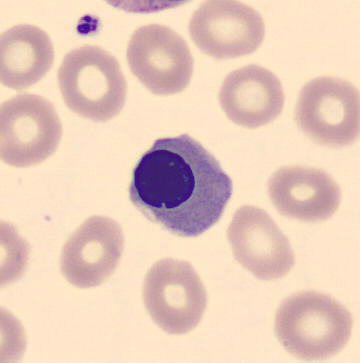 From a peripheral blood smear: a normoblast.